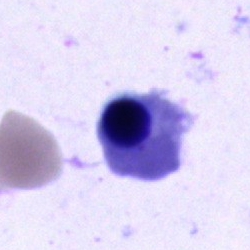 Classification = normoblast.